Bone marrow aspirate smear.
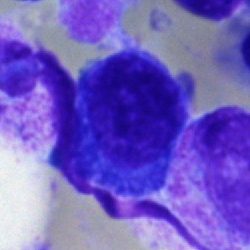
Specimen: bone marrow smear.
Classification: nucleated red blood cell.